Bone marrow aspirate smear; 250×250 px.
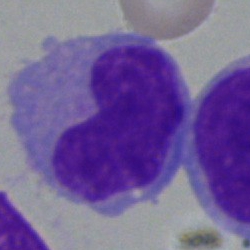Cell at the center identified as a monocyte.